40× objective, oil immersion; bone marrow aspirate smear; image size 250×250.
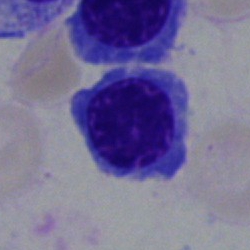 An erythroblast.